40× objective, oil immersion. Bone marrow aspirate smear:
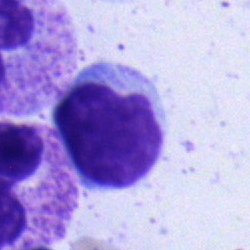 Specimen: bone marrow smear.
Morphological class: lymphocyte.
Lineage: lymphoid.